Bone marrow aspirate smear:
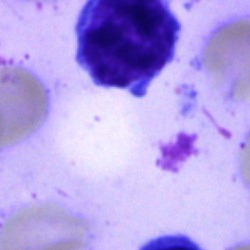

Morphology consistent with a lymphocyte.